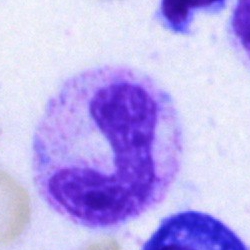 Specimen: bone marrow smear.
Classification: band neutrophil.